Bone marrow smear.
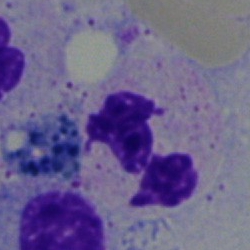Q: Which cell type is shown here?
A: This is a neutrophil (segmented).